Field centered on one cell · bone marrow aspirate smear.
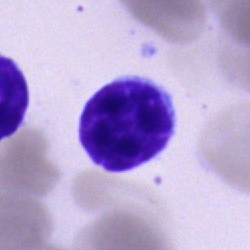

Showing a lymphocyte.